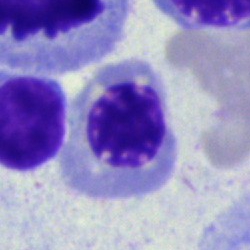

Q: What is shown here?
A: A nucleated red blood cell.